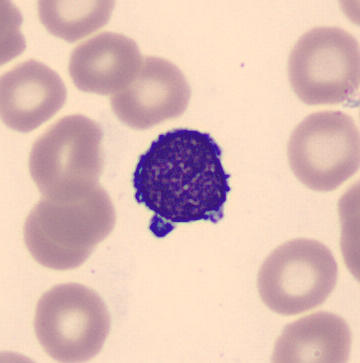 Peripheral blood film · cropped around one cell.
A lymphocyte.